Bone marrow smear · MGG-stained · 250×250 px.
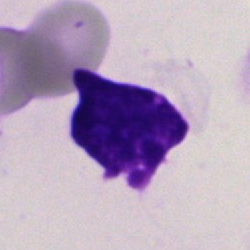

Q: What is shown here?
A: This is an artefact.